Peripheral blood film: 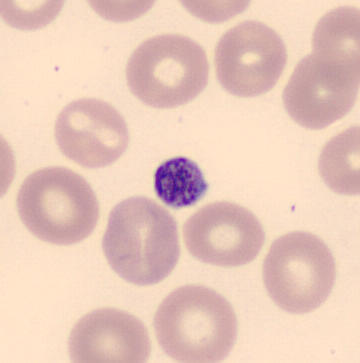

Q: What is this?
A: A platelet (thrombocyte).